Cropped around one cell; bone marrow smear.
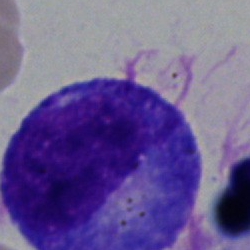

Classification — promyelocyte.